Bone marrow smear. May-Grünwald-Giemsa stain:
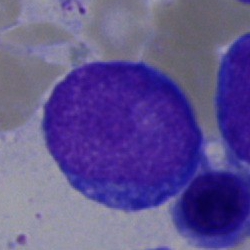

Morphological class: blast.